May-Grünwald-Giemsa/Pappenheim stain; bone marrow aspirate smear: 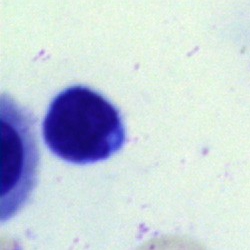

The cell type is lymphocyte.